Bone marrow smear; May-Grünwald-Giemsa stain; 250×250:
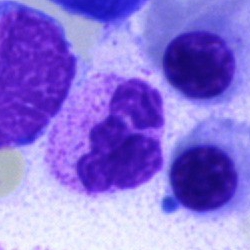

The classification is neutrophil (segmented).